250 by 250 pixels · MGG-stained · bone marrow aspirate smear — 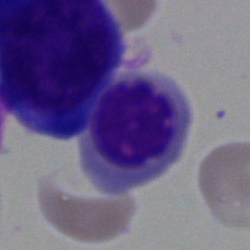Specimen: bone marrow smear.
Cell type: nucleated red cell.